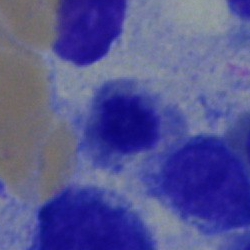

The classification is erythroblast.